Bone marrow smear
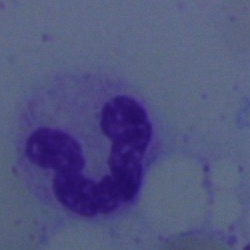 Morphology consistent with a band neutrophil.